Bone marrow smear — 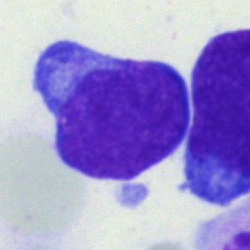

This is a blast.